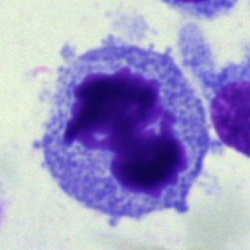
Single-cell crop from a bone marrow smear: artifact.